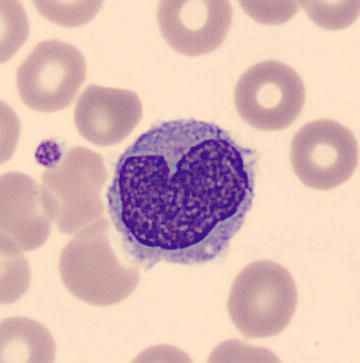{"cell_type": "monocyte"} Image: Image size 360×363. Peripheral blood smear.